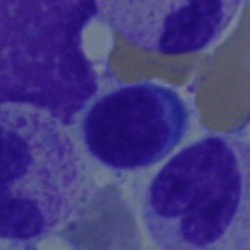Morphology consistent with a lymphocyte.